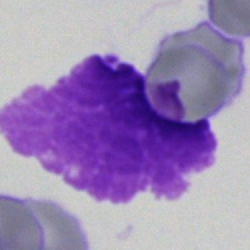 Q: What is shown here?
A: Artefact.